Single-cell crop; bone marrow smear.
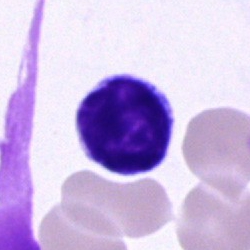Q: What is shown here?
A: This is a lymphocyte.